Bone marrow smear:
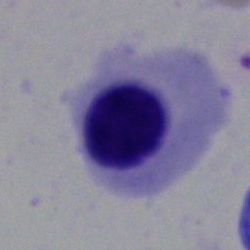

Cell at the center identified as a normoblast.